MGG-stained; bone marrow aspirate smear; cropped around one cell.
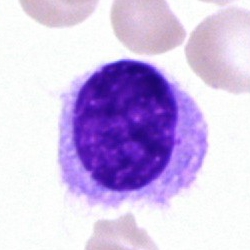Impression — hairy cell.